Bone marrow smear.
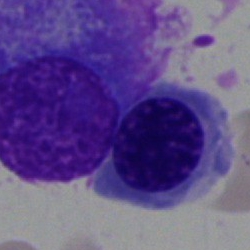

Morphological class — erythroblast.